Bone marrow smear:
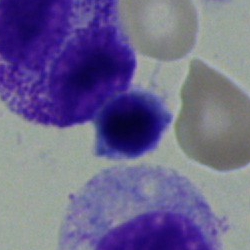
Morphology → nucleated red blood cell.